Bone marrow aspirate smear. 250 by 250 pixels. MGG-stained:
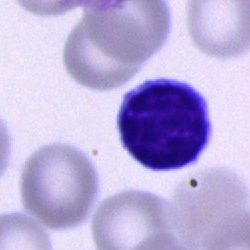Cell type = lymphocyte.